40× oil immersion · May-Grünwald-Giemsa stain · bone marrow aspirate smear:
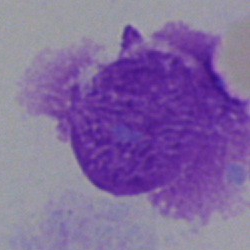

Cell — artefact.